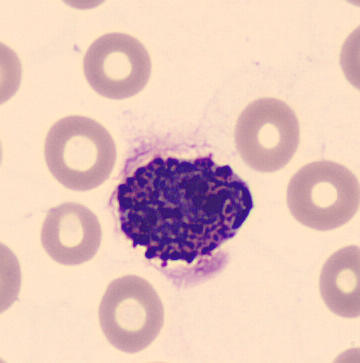
Preparation: Peripheral blood smear. Q: What is shown here?
A: This is a basophil.